Peripheral blood film — 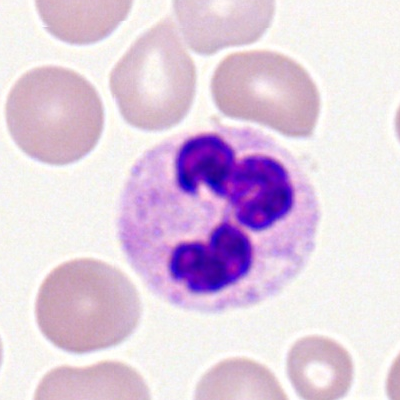 Cell type = segmented neutrophil.